Pappenheim-stained; bone marrow smear; image size 250×250 — 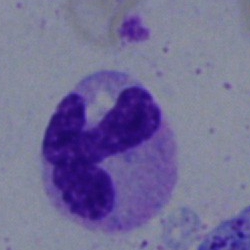

Morphology consistent with a neutrophil (segmented).